Bone marrow smear
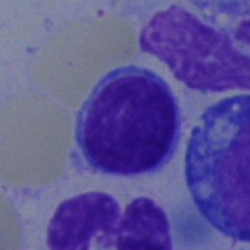 The classification is lymphocyte.